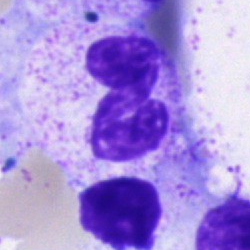{"cell_type": "segmented neutrophil"}